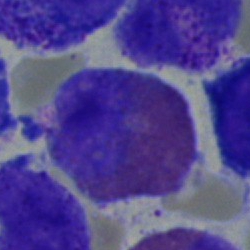

Q: Identify the cell.
A: Eosinophil.